Field centered on one cell. Peripheral blood smear. 100× objective, oil immersion.
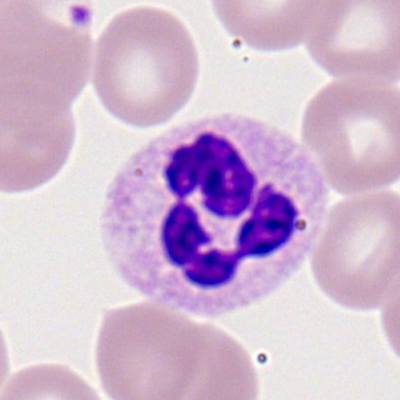
Morphology → polymorphonuclear neutrophil.